Bone marrow aspirate smear: 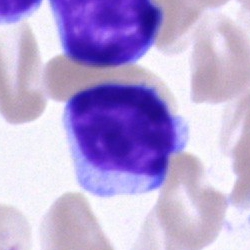Q: Identify the cell.
A: Lymphocyte.